Cropped around one cell; bone marrow smear — 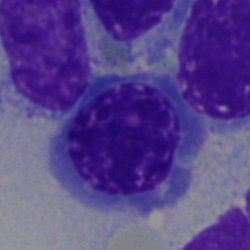 This is a nucleated red blood cell.